Brightfield microscopy, 40× oil immersion. Bone marrow aspirate smear: 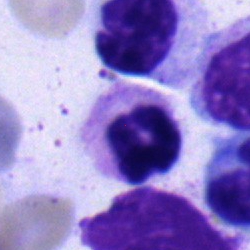Specimen: bone marrow aspirate smear.
Cell type: lymphocyte.
Lineage: lymphoid.